Bone marrow smear
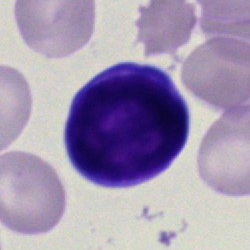 Morphology → lymphocyte.